Bone marrow smear. 250×250 px:
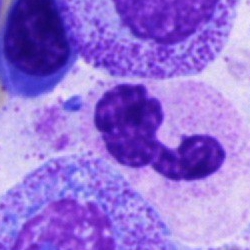Morphology consistent with a segmented neutrophil.